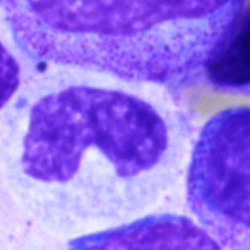

Specimen: bone marrow aspirate smear.
Cell type: neutrophil (band).
Lineage: myeloid.